Bone marrow smear · 40× oil immersion:
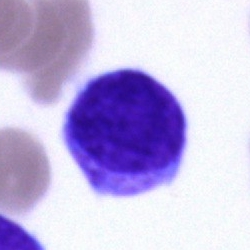

Cell type: blast cell.